Bone marrow aspirate smear; field centered on one cell.
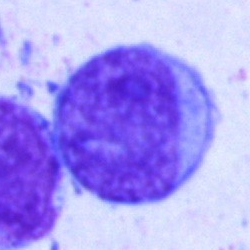This is a blast cell.